Bone marrow aspirate smear; 250×250; Pappenheim-stained: 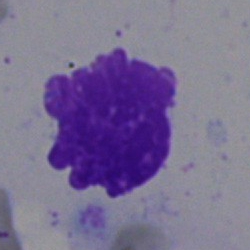{"cell_type": "artifact"}